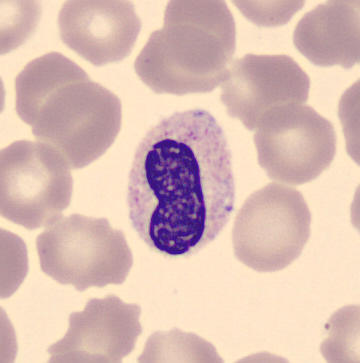
Peripheral blood smear; single-cell crop.

Showing a band neutrophil.